Peripheral blood smear · brightfield, 100× oil-immersion objective · cropped around one cell: 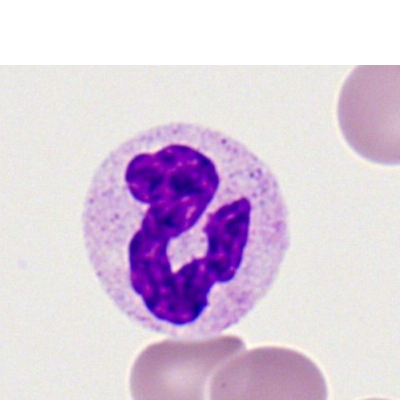 {"cell_type": "segmented neutrophil", "lineage": "myeloid"}